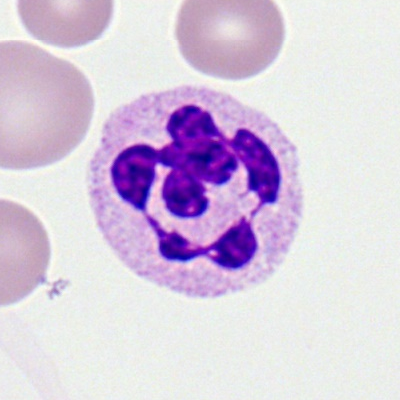Classification = neutrophil (segmented).